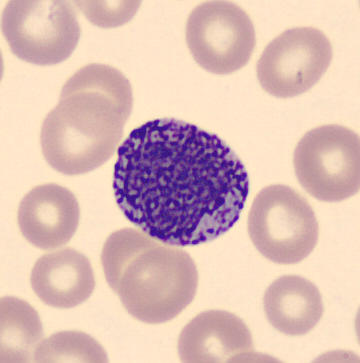 Specimen: peripheral blood film.
Cell type: basophilic granulocyte.

Image: Cropped around one cell.